400 by 400 pixels. Peripheral blood film.
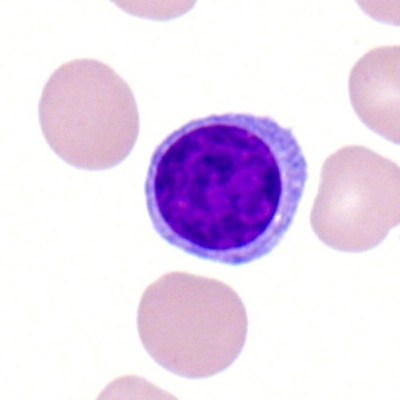
Specimen: peripheral blood smear.
Cell: typical lymphocyte.